May-Grünwald-Giemsa stain; bone marrow aspirate smear; brightfield, 40× oil-immersion objective:
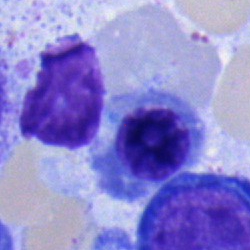
Q: What cell is this?
A: Erythroblast.